Bone marrow smear: 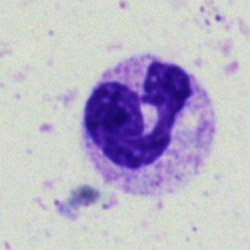

Morphology → polymorphonuclear neutrophil.